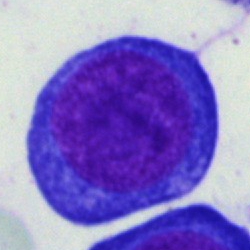

Morphology — pronormoblast.